Bone marrow smear; 250×250 px:
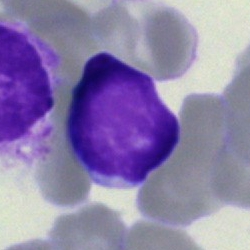 Impression — lymphocyte.